Bone marrow aspirate smear:
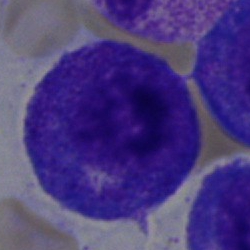 Morphology consistent with a progranulocyte.